Bone marrow aspirate smear:
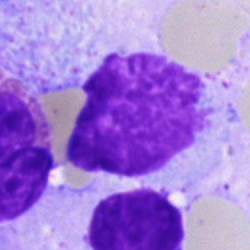
Classification — artifact.